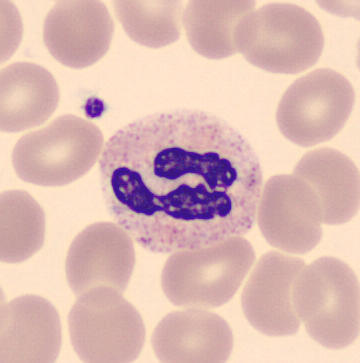 Cell at the center identified as a segmented neutrophil.
Preparation: Peripheral blood film. Image size 360×363. CellaVision DM96.